Bone marrow aspirate smear; image size 250×250; 40× oil immersion — 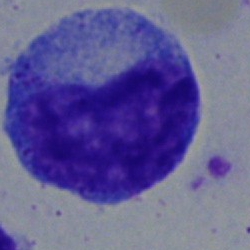
Q: What is shown here?
A: A progranulocyte.